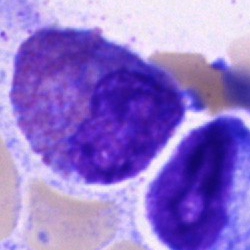Cell at the center identified as an eosinophilic granulocyte.